40× oil immersion · bone marrow smear · May-Grünwald-Giemsa stain.
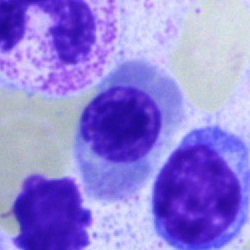
This is a normoblast.